Bone marrow aspirate smear · brightfield, 40× oil-immersion objective
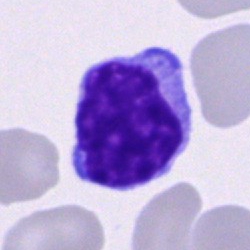Cell at the center identified as a lymphocyte.